Bone marrow smear. Cropped around one cell
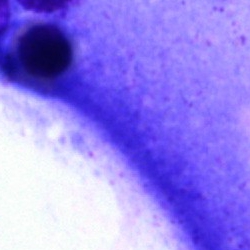 The morphological class is artifact.